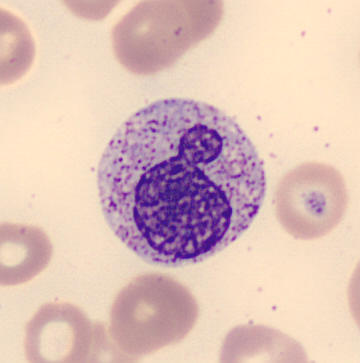
Morphology → metamyelocyte.
Image size 360×363. Peripheral blood smear.